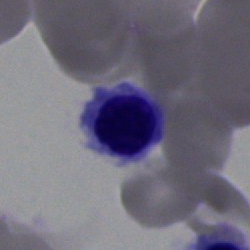
Q: Which cell type is shown here?
A: This is a nucleated red blood cell.